Image size 250×250 · bone marrow smear · 40× objective, oil immersion:
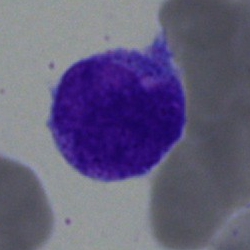 This is a blast cell.